Bone marrow aspirate smear:
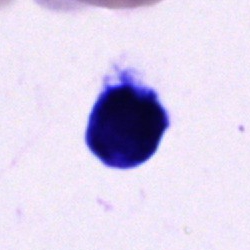Q: What type of cell is this?
A: This is an unidentifiable cell.